Bone marrow smear. Cropped around one cell — 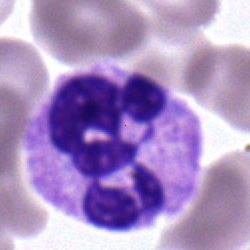

Segmented neutrophil.